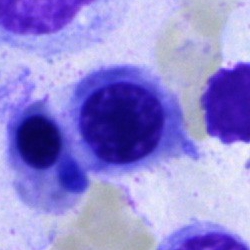 Nucleated red blood cell.